40× objective, oil immersion; bone marrow aspirate smear: 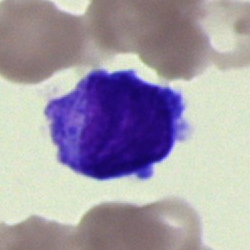 Showing a blast cell.